Bone marrow aspirate smear
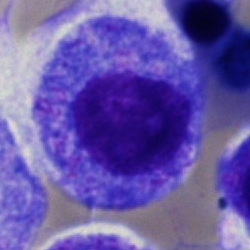
Classification — progranulocyte.